MGG-stained. Bone marrow smear:
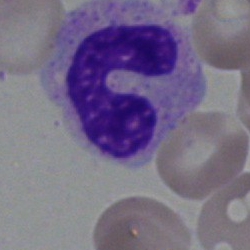

Showing a band neutrophil.